Peripheral blood film
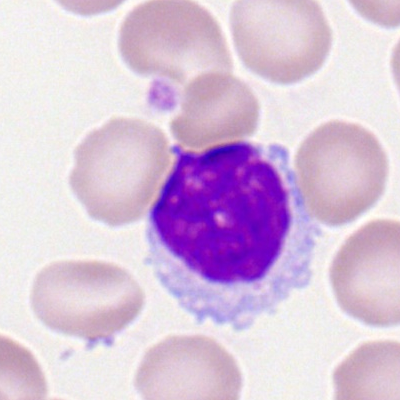Q: Which cell type is shown here?
A: Typical lymphocyte.